Cropped around one cell · brightfield, 100× oil-immersion objective · peripheral blood smear:
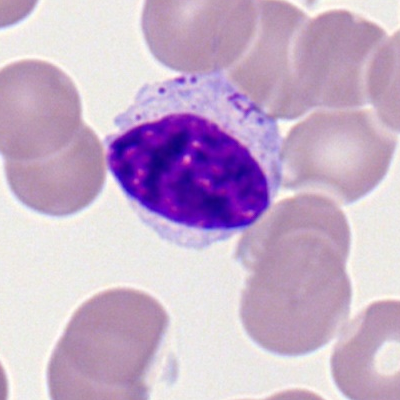
Specimen: peripheral blood smear.
Cell: lymphocyte.
Lineage: lymphoid.